Bone marrow aspirate smear: 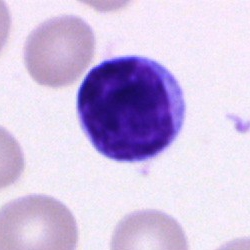 This is a lymphocyte.